May-Grünwald-Giemsa stain; bone marrow aspirate smear; 40× oil immersion
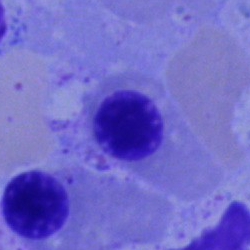Showing a nucleated red cell.